Bone marrow smear — 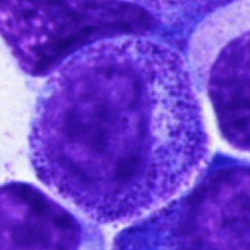

Q: What is the morphological classification of this cell?
A: It is a progranulocyte.